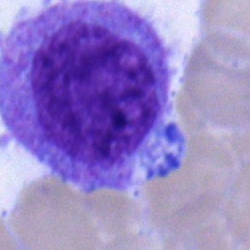Morphology consistent with a blast.